Bone marrow smear · 40× oil immersion.
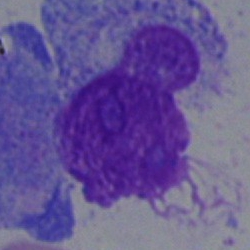
Cell at the center identified as a blast.